Bone marrow aspirate smear. 40× objective, oil immersion. 250 by 250 pixels — 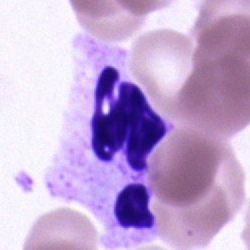Cell type: segmented neutrophil.